250 by 250 pixels; bone marrow aspirate smear — 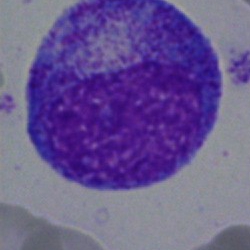Showing a progranulocyte.